Bone marrow aspirate smear
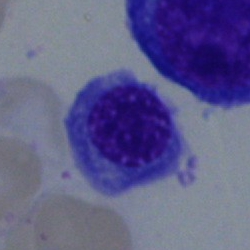
Specimen: bone marrow aspirate smear.
Morphological class: normoblast.
Lineage: erythroid.